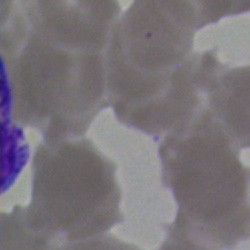Impression — artifact.